Brightfield, 40× oil-immersion objective · bone marrow aspirate smear · field centered on one cell
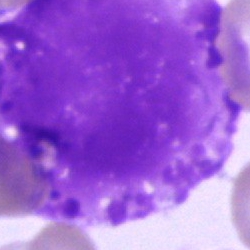
Classification = artifact.